Peripheral blood smear:
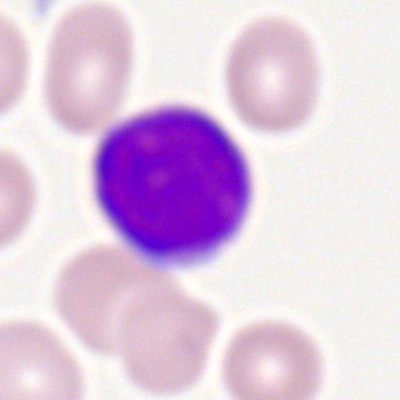
Myeloblast.